Bone marrow aspirate smear
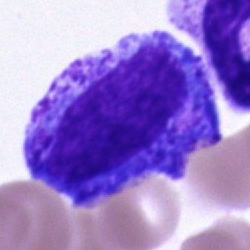Specimen: bone marrow aspirate smear.
Cell: progranulocyte.